Bone marrow aspirate smear — 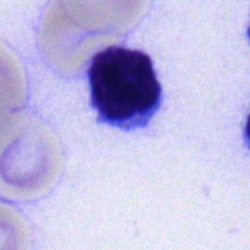
Q: What is shown here?
A: It is a lymphocyte.